Bone marrow aspirate smear; May-Grünwald-Giemsa stain: 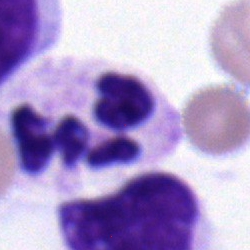Showing a polymorphonuclear neutrophil.